Bone marrow aspirate smear. 40× oil immersion
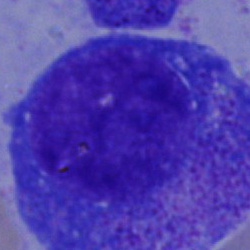 Specimen: bone marrow smear.
Cell: promyelocyte.